40× objective, oil immersion; bone marrow smear.
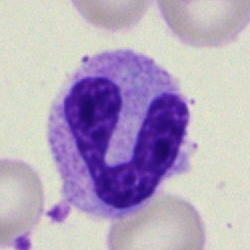

Morphological class — neutrophil (segmented).